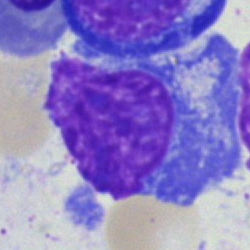 Morphology — plasmacyte.